Bone marrow smear · May-Grünwald-Giemsa/Pappenheim stain — 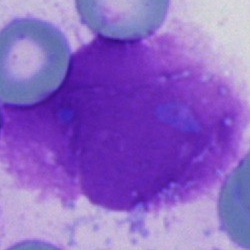
Impression — artefact.